Bone marrow smear. Pappenheim-stained — 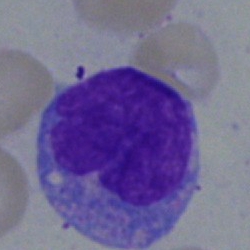 Morphology — monocyte.